Bone marrow aspirate smear.
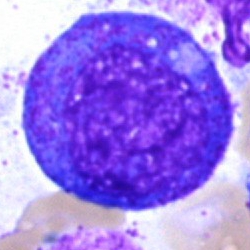

Morphology consistent with a promyelocyte.